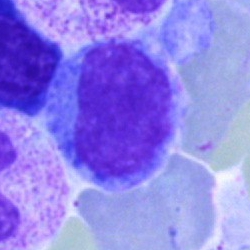
Specimen: bone marrow smear.
Classification: lymphocyte.